Bone marrow smear — 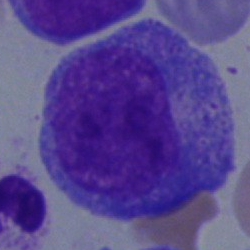
The classification is promyelocyte.